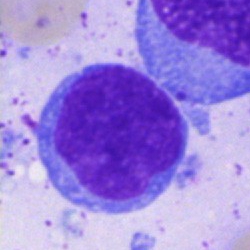

Cell at the center identified as a blast.